Bone marrow smear · May-Grünwald-Giemsa stain · brightfield microscopy, 40× oil immersion
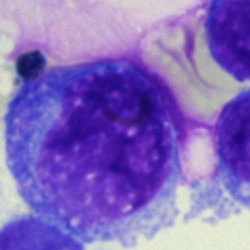 The classification is blast.